Bone marrow smear — 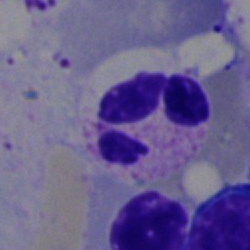A neutrophil (segmented).